Brightfield microscopy, 40× oil immersion · bone marrow smear: 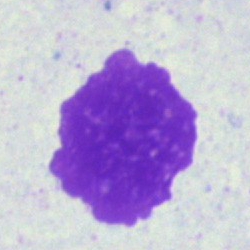Cell: artifact.